Bone marrow aspirate smear
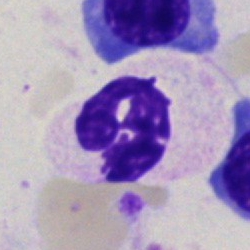
Specimen: bone marrow aspirate smear.
Morphological class: neutrophil (segmented).
Lineage: myeloid.